Bone marrow smear · MGG-stained · field centered on one cell — 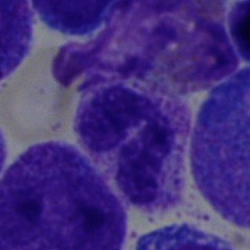
Q: Which cell type is shown here?
A: Segmented neutrophil.